Peripheral blood film: 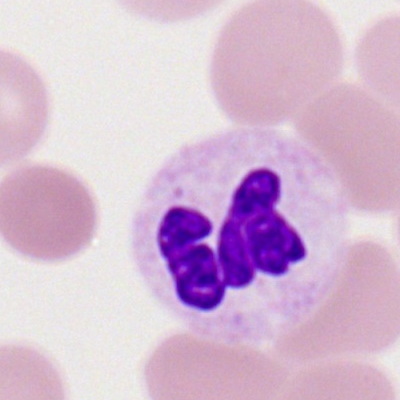Cell: neutrophil (segmented).